Bone marrow aspirate smear.
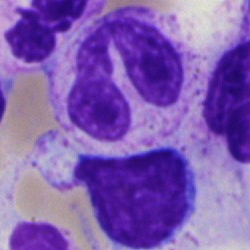 Q: What type of cell is this?
A: It is a segmented neutrophil.